Bone marrow aspirate smear:
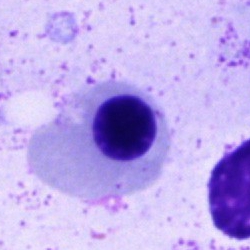Specimen: bone marrow aspirate smear.
Cell: nucleated red cell.
Lineage: erythroid.